Bone marrow smear; MGG-stained: 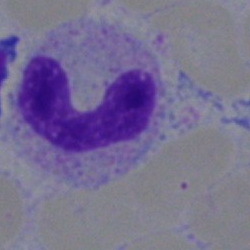 Cell — band neutrophil.